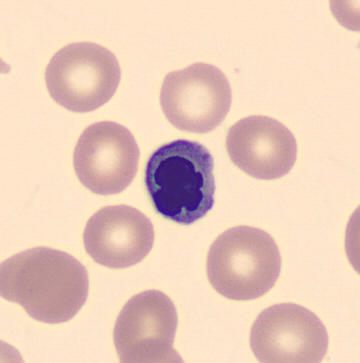
Image: Peripheral blood film. Cropped around one cell.

Cell — erythroblast.